Field centered on one cell; bone marrow aspirate smear
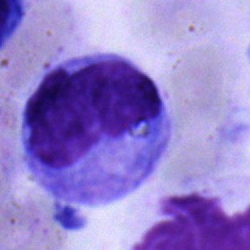Cell = monocyte.